May-Grünwald-Giemsa stain. 40× oil immersion. Bone marrow aspirate smear: 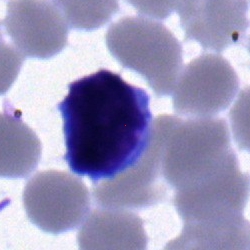
Lymphocyte.